100× oil immersion. Peripheral blood smear. Romanowsky stain — 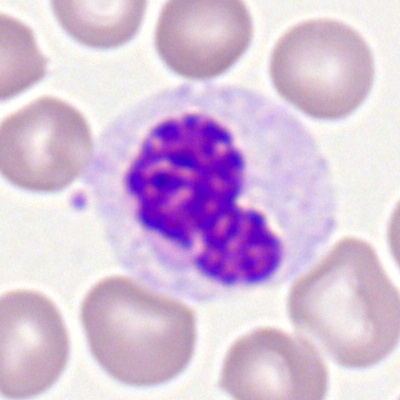 Cell type = segmented neutrophil.